Bone marrow aspirate smear:
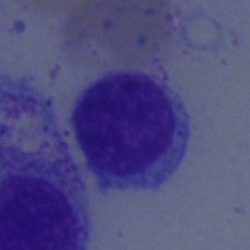
Specimen: bone marrow smear.
Morphological class: lymphocyte.
Lineage: lymphoid.